Field centered on one cell · bone marrow smear · 250 by 250 pixels — 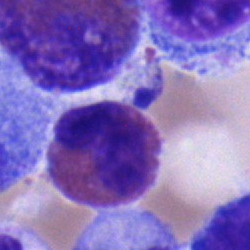 Q: Which cell type is shown here?
A: An eosinophil.